Bone marrow smear — 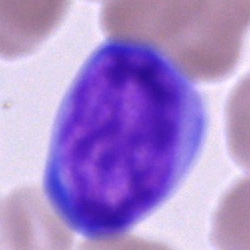Specimen: bone marrow smear.
Morphological class: blast.